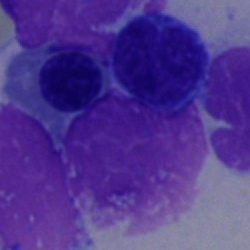

Bone marrow smear showing a nucleated red cell.